Bone marrow smear — 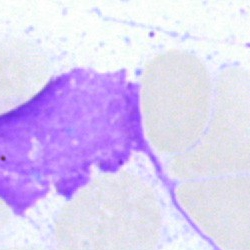
Q: What is shown here?
A: It is an artefact.